Bone marrow smear
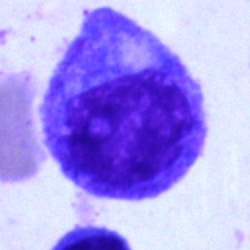
Showing a progranulocyte.